Bone marrow smear — 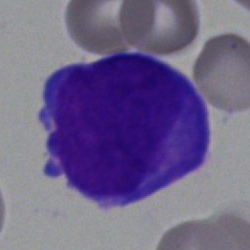
Morphology — blast cell.